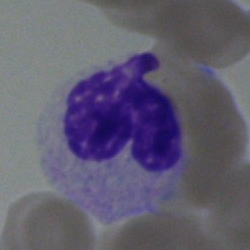
Classification — stab cell.